Bone marrow smear · 250×250 · single-cell crop:
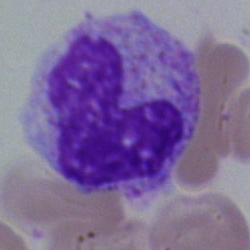 Morphology — band neutrophil.